Bone marrow aspirate smear — 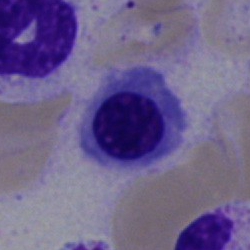 Morphology consistent with a normoblast.